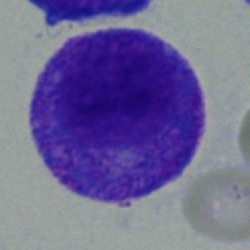

Cell type: promyelocyte.